Bone marrow aspirate smear
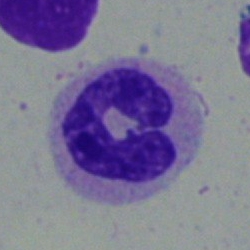
Morphology consistent with a neutrophil (band).